Bone marrow aspirate smear:
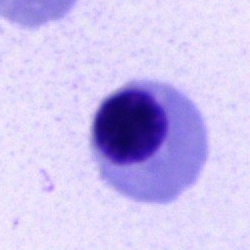

Morphology → normoblast.